MGG-stained. Bone marrow smear:
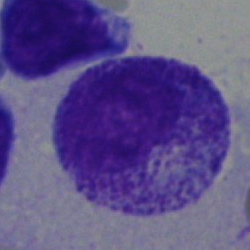

This is a myelocyte.